Single-cell crop · bone marrow aspirate smear · 40× oil immersion.
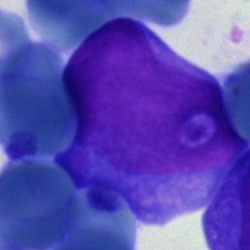
Q: What is the morphological classification of this cell?
A: This is a blast.